Peripheral blood film:
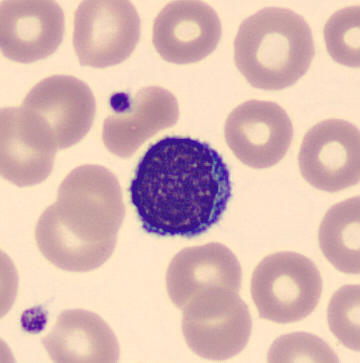

Lymphocyte.